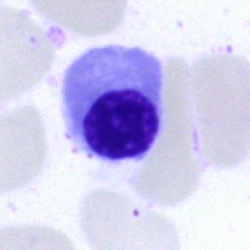Erythroblast.